250×250 px · bone marrow aspirate smear · brightfield, 40× oil-immersion objective:
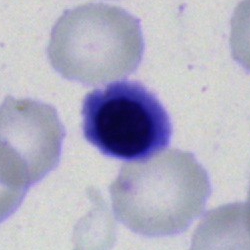{"cell_type": "normoblast"}